Bone marrow smear
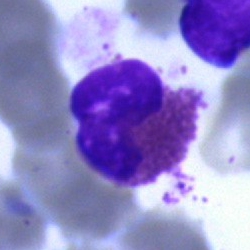
Cell at the center identified as an eosinophilic granulocyte.